Cropped around one cell · peripheral blood smear:
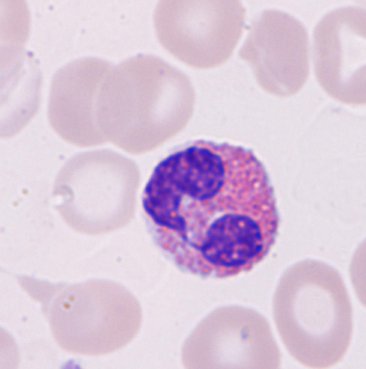
Specimen: peripheral blood smear.
Cell: eosinophil.
Lineage: myeloid.